Bone marrow smear. Image size 250×250.
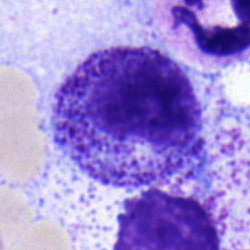 Morphology consistent with a myelocyte.